400×400 · peripheral blood film: 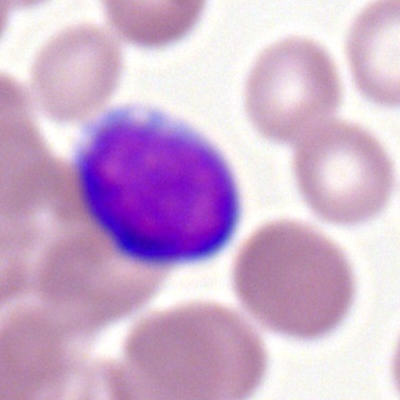Morphology — myeloblast.